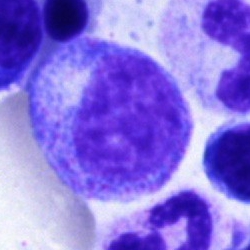

Bone marrow aspirate smear, cell at the center — promyelocyte.